Bone marrow smear · field centered on one cell · May-Grünwald-Giemsa stain.
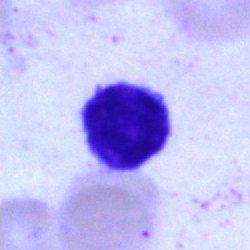A lymphocyte.